Bone marrow smear:
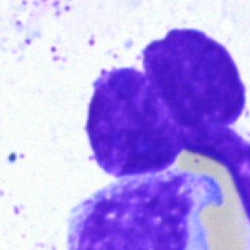Specimen: bone marrow smear.
Morphological class: artifact.